Cropped around one cell. May-Grünwald-Giemsa/Pappenheim stain. Bone marrow smear
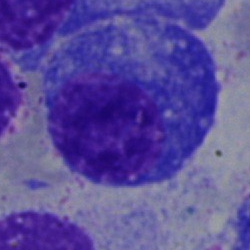

Q: What cell is this?
A: It is a plasmacyte.